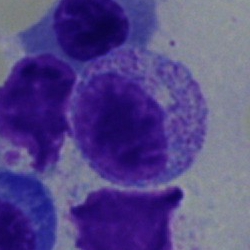
Specimen: bone marrow smear.
Classification: myelocyte.
Lineage: myeloid.